Peripheral blood smear — 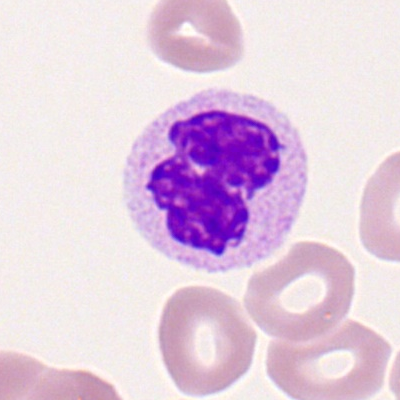 Morphological class: polymorphonuclear neutrophil.